Bone marrow smear.
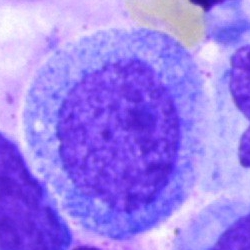Promyelocyte.